Single-cell crop · bone marrow smear · MGG-stained.
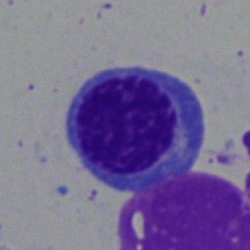Q: What is the morphological classification of this cell?
A: Normoblast.